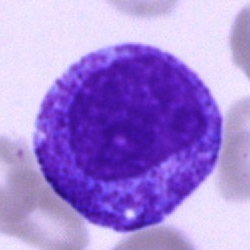 Classification: progranulocyte.